Bone marrow smear: 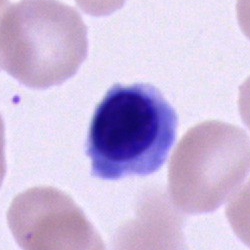Specimen: bone marrow aspirate smear.
Cell type: erythroblast.